Bone marrow aspirate smear:
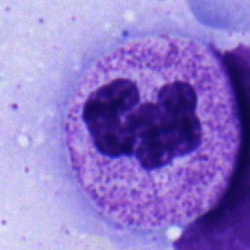Morphological class — neutrophil (segmented).